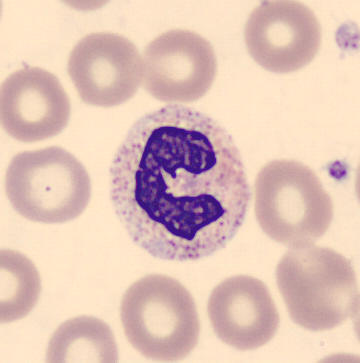Peripheral blood smear.

A neutrophil (band).